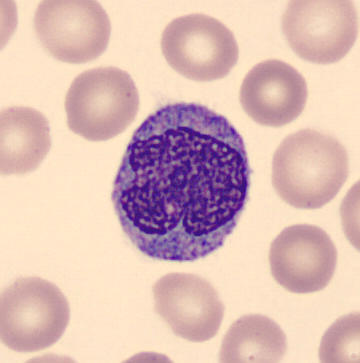

Peripheral blood smear. Impression → monocyte.